May-Grünwald-Giemsa stain. 250×250 px. Bone marrow smear.
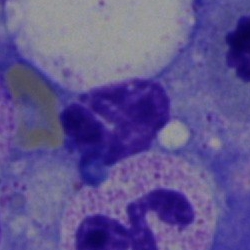

This is an artifact.